250 by 250 pixels; bone marrow aspirate smear; MGG-stained.
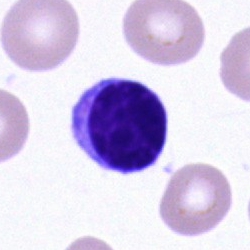

Q: Identify the cell.
A: A lymphocyte.